Bone marrow smear — 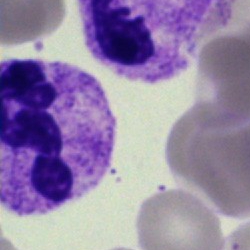 Morphological class — segmented neutrophil.